Cell of interest centered in the field. Bone marrow smear.
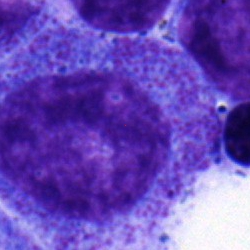

Q: What type of cell is this?
A: A progranulocyte.